Bone marrow aspirate smear:
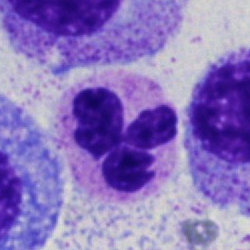Q: What is shown here?
A: Segmented neutrophil.